Bone marrow aspirate smear — 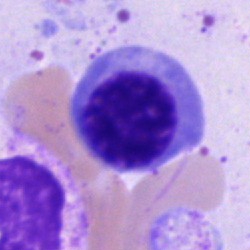A nucleated red cell.